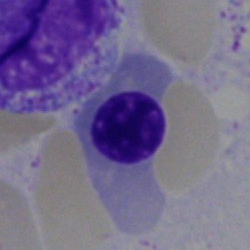 Morphological class — nucleated red cell.